Image size 250×250; bone marrow aspirate smear; brightfield, 40× oil-immersion objective: 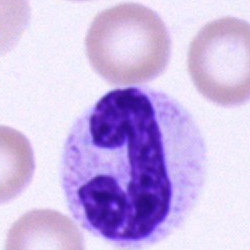

Classification: neutrophil (band).